400×400 px. Peripheral blood smear
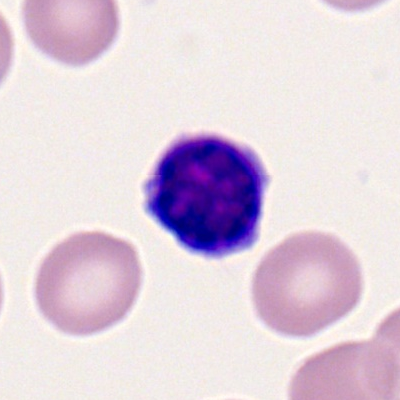{"cell_type": "typical lymphocyte", "lineage": "lymphoid"}